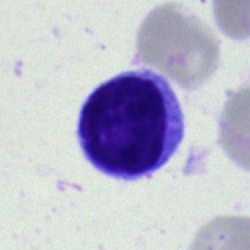
The classification is lymphocyte.